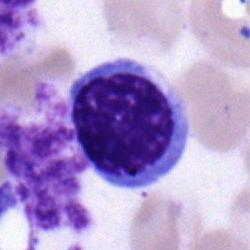

The morphological class is normoblast.